Bone marrow smear. 250×250:
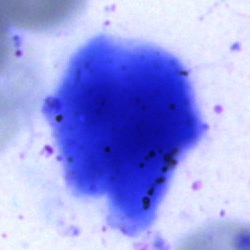
The cell is artefact.